Bone marrow smear · 40× oil immersion · MGG-stained — 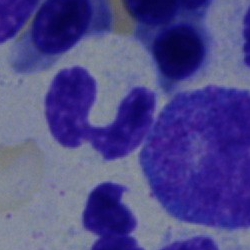
Cell: neutrophil (segmented).